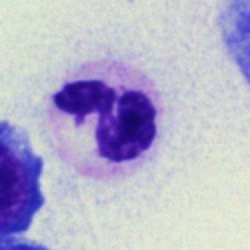
Cell at the center identified as a polymorphonuclear neutrophil.